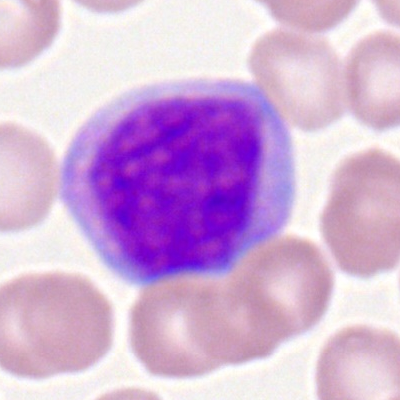Specimen: peripheral blood film.
Cell type: myeloblast.